Brightfield, 40× oil-immersion objective; bone marrow aspirate smear — 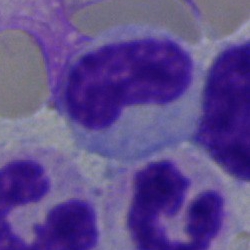Specimen: bone marrow aspirate smear.
Cell type: neutrophil (band).